Peripheral blood smear: 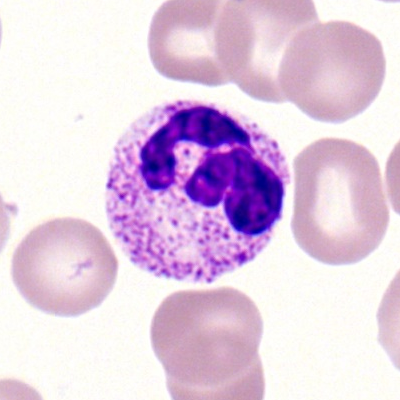
Showing a neutrophil (segmented).